Bone marrow aspirate smear: 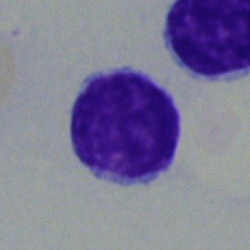
The classification is lymphocyte.